40× objective, oil immersion; bone marrow smear; 250×250 px — 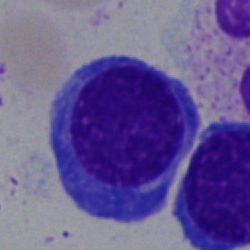
Morphological class — nucleated red cell.